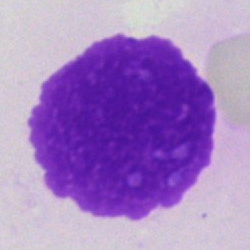 Morphology consistent with an artifact.